Cropped around one cell; bone marrow aspirate smear:
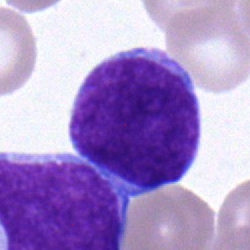

Morphology — blast.